Bone marrow aspirate smear
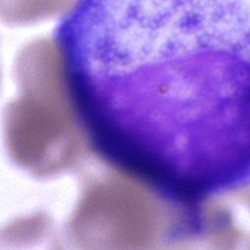Cell at the center identified as a promyelocyte.